Bone marrow aspirate smear — 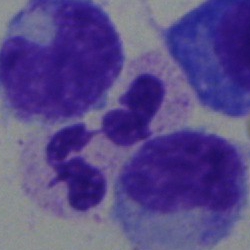

The classification is segmented neutrophil.